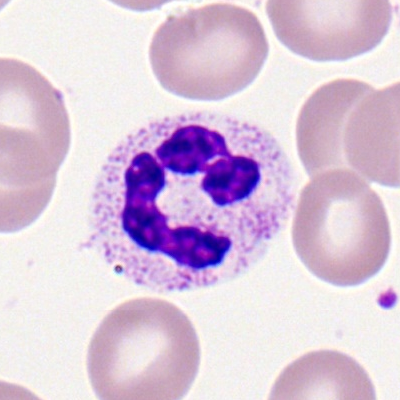
Peripheral blood film, cell at the center — segmented neutrophil.